Bone marrow smear:
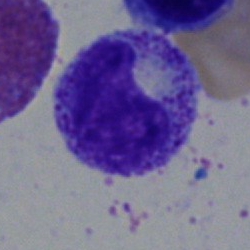

Morphological class = metamyelocyte.